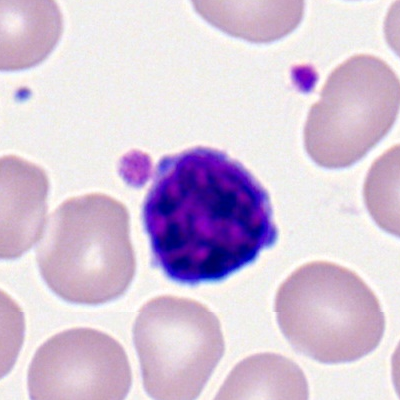

The morphological class is lymphocyte.